Bone marrow aspirate smear.
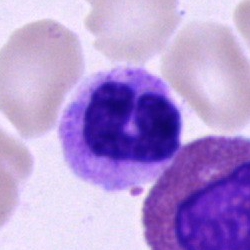
The cell shown is a neutrophil (band).